250×250 px; bone marrow smear: 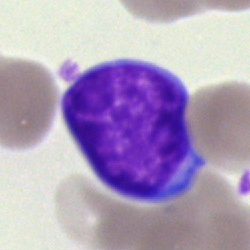
Specimen: bone marrow smear.
Cell type: blast.